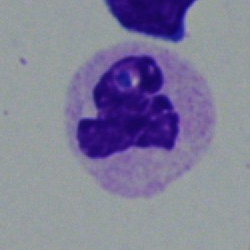
Classification: polymorphonuclear neutrophil.